Bone marrow aspirate smear — 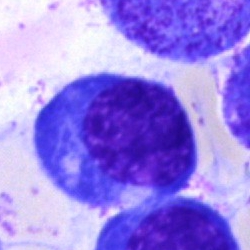 The cell shown is a normoblast.